Bone marrow aspirate smear
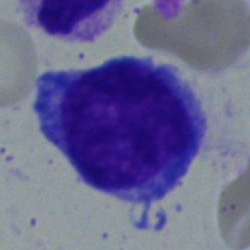
Specimen: bone marrow aspirate smear.
Cell: blast.